Pappenheim-stained; bone marrow smear.
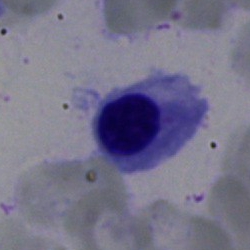 Showing a normoblast.